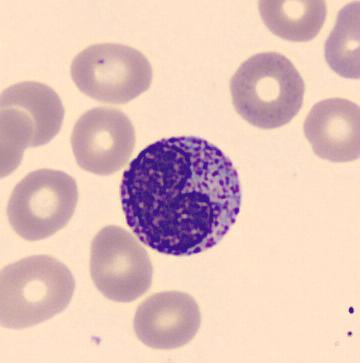
Impression — metamyelocyte.